Bone marrow smear: 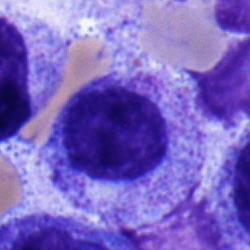

Q: What type of cell is this?
A: It is a myelocyte.